Bone marrow aspirate smear — 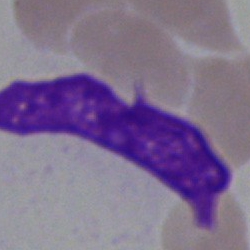

Q: What is shown here?
A: This is an artifact.